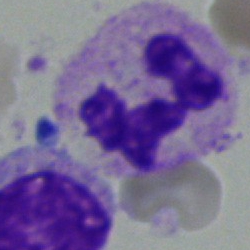 Morphology → neutrophil (segmented).